May-Grünwald-Giemsa stain. 250×250. Bone marrow smear:
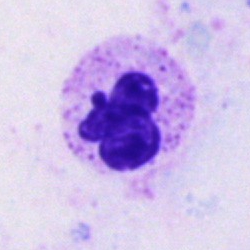{"cell_type": "neutrophil (segmented)", "lineage": "myeloid"}